Peripheral blood film · M8 digital microscope (Precipoint), 100× oil immersion — 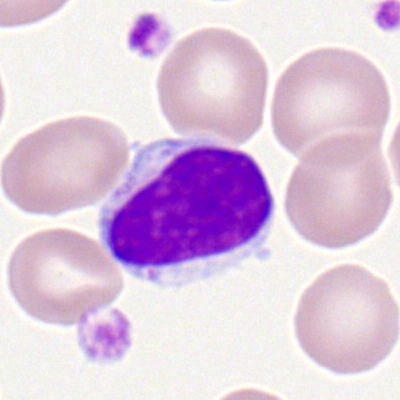

{"cell_type": "typical lymphocyte", "lineage": "lymphoid"}